Bone marrow smear; May-Grünwald-Giemsa stain.
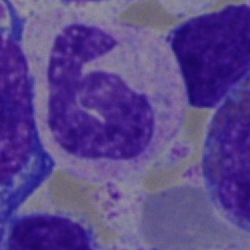

Q: What is the morphological classification of this cell?
A: Segmented neutrophil.